Bone marrow smear.
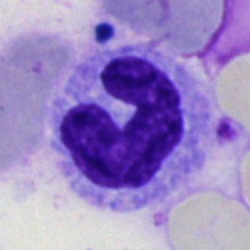

Morphology → segmented neutrophil.